40× objective, oil immersion; bone marrow smear
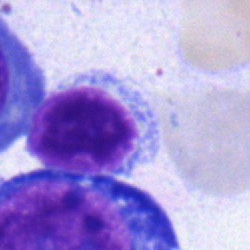 Q: What cell is this?
A: A lymphocyte.